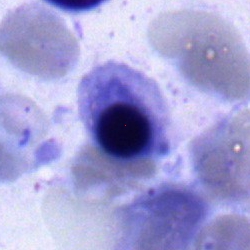

Specimen: bone marrow smear.
Cell type: nucleated red blood cell.